Bone marrow aspirate smear:
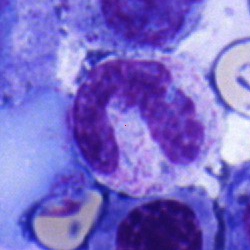This is a neutrophil (band).